Bone marrow aspirate smear — 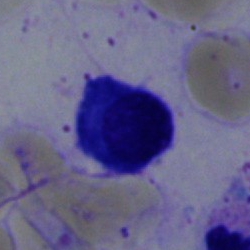

This is a plasma cell.